Cell of interest centered in the field; bone marrow aspirate smear: 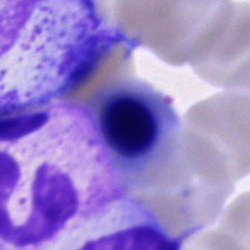
Q: What cell is this?
A: This is a neutrophil (segmented).